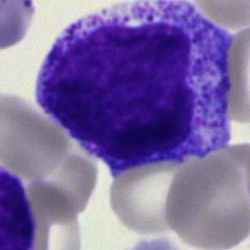
Cell — progranulocyte.